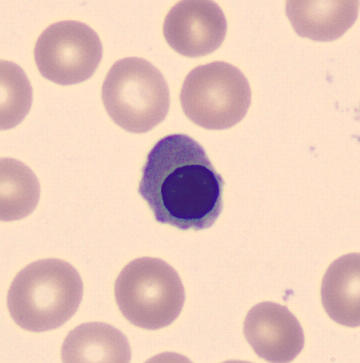 Erythroblast. Image: Peripheral blood film.